Bone marrow aspirate smear: 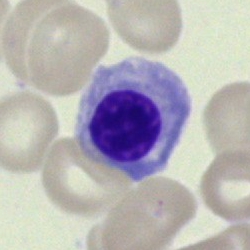
A nucleated red blood cell.